40× oil immersion. Bone marrow smear. Pappenheim-stained — 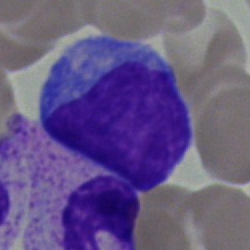 A blast.